Bone marrow smear.
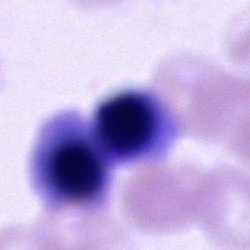 Specimen: bone marrow smear.
Morphological class: unidentifiable cell.